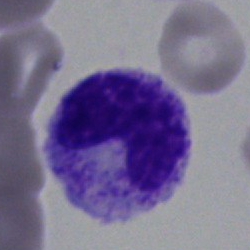Bone marrow smear showing a band-form neutrophil.